Peripheral blood film
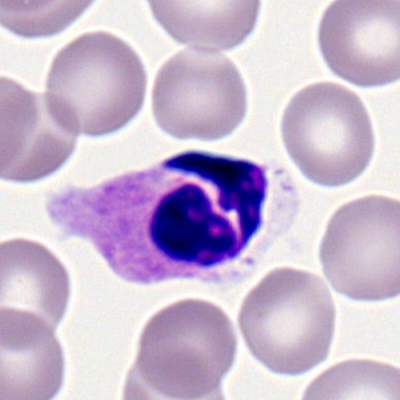 Neutrophil (segmented).